Bone marrow aspirate smear — 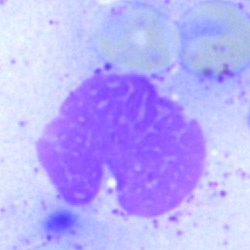
This is an artefact.